Bone marrow smear. MGG-stained — 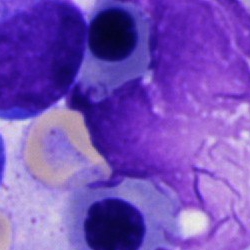 Showing an artefact.